Bone marrow smear — 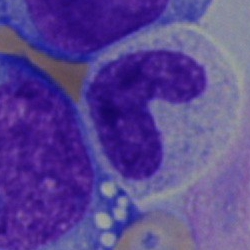

A stab cell.